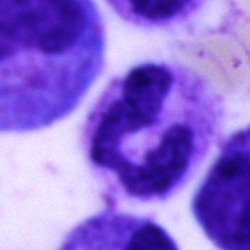
The classification is polymorphonuclear neutrophil.